Bone marrow smear; Pappenheim-stained — 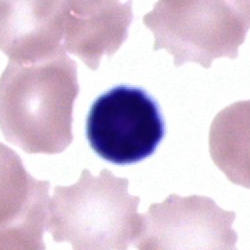Morphological class — lymphocyte.